MGG-stained. Bone marrow aspirate smear
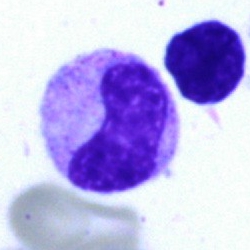 Q: Which cell type is shown here?
A: It is a band neutrophil.